Bone marrow smear: 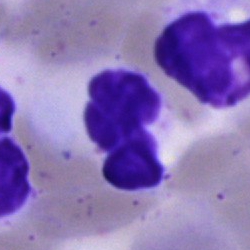 Morphological class = artefact.